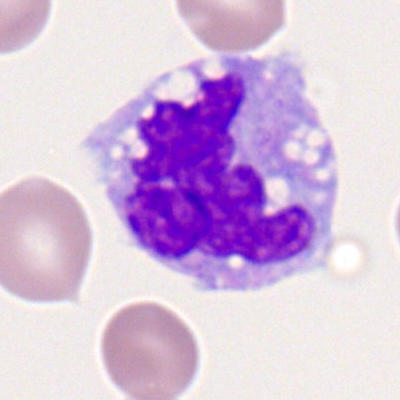

Cell — monocyte.